Bone marrow smear: 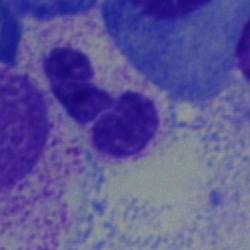

The cell shown is a segmented neutrophil.